Bone marrow smear
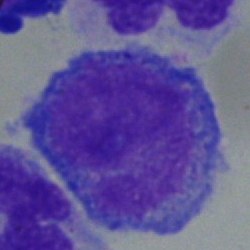
Q: What type of cell is this?
A: This is a blast.